Bone marrow smear; single-cell crop: 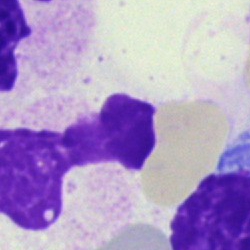 Morphology → artefact.